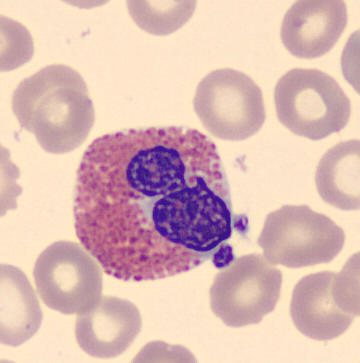Peripheral blood smear.

Identified as an eosinophilic granulocyte.